Bone marrow smear:
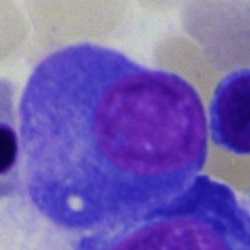The classification is plasma cell.